Bone marrow aspirate smear.
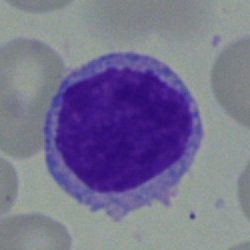Morphology consistent with a lymphocyte.